Bone marrow aspirate smear
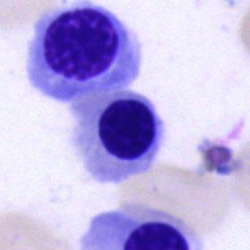 Q: What is shown here?
A: Nucleated red blood cell.